250×250; bone marrow aspirate smear; 40× objective, oil immersion:
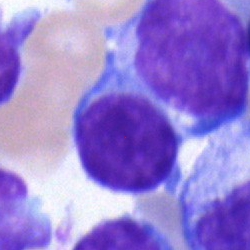 Impression → lymphocyte.